Peripheral blood film.
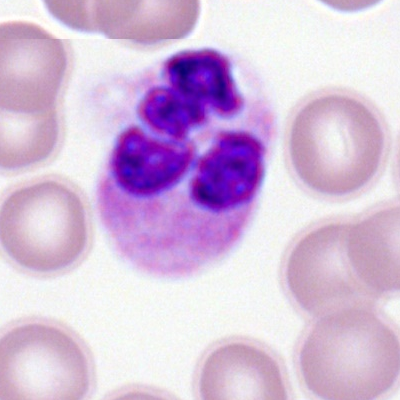
A neutrophil (segmented).